100× objective, oil immersion; peripheral blood smear — 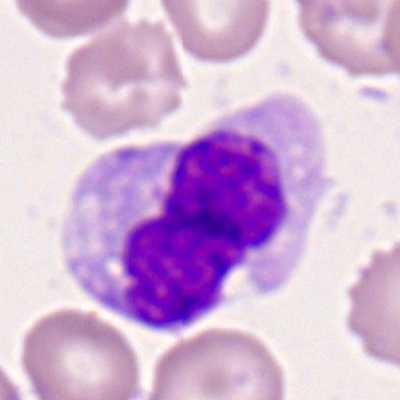

Morphological class = monocyte.